Cropped around one cell; bone marrow smear
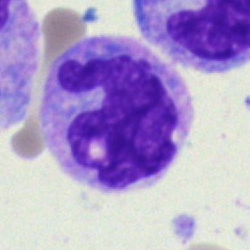
Q: Identify the cell.
A: Monocyte.